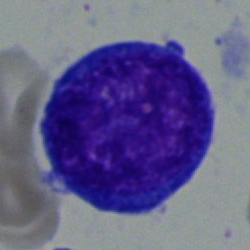Showing a progranulocyte.